Cropped around one cell; bone marrow aspirate smear; 250×250 px — 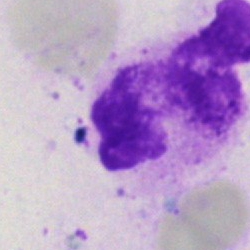Artifact.